May-Grünwald-Giemsa stain; bone marrow aspirate smear — 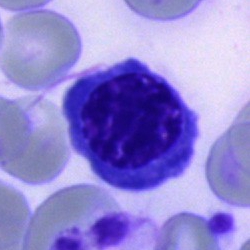A nucleated red cell.